Cell of interest centered in the field · bone marrow smear.
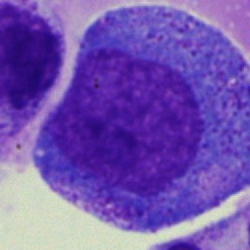

Progranulocyte.